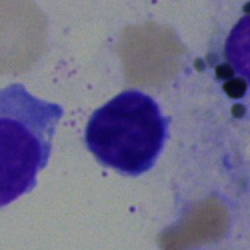
Impression → lymphocyte.